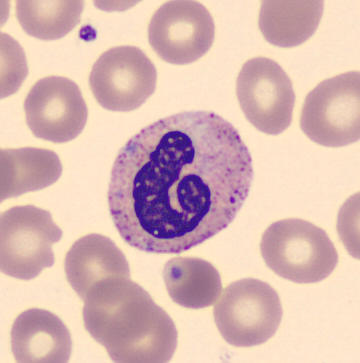 Single-cell crop from a peripheral blood smear: segmented neutrophil.